Bone marrow aspirate smear. 250 by 250 pixels.
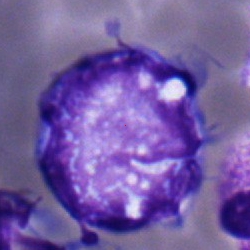 Specimen: bone marrow smear.
Cell: monocyte.
Lineage: myeloid.